Bone marrow smear:
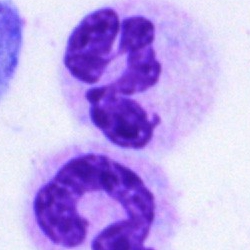

Q: Which cell type is shown here?
A: Neutrophil (segmented).